Bone marrow smear · May-Grünwald-Giemsa stain — 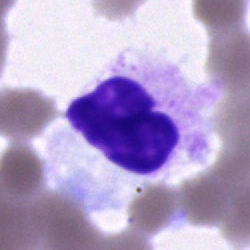

Morphology consistent with an artefact.